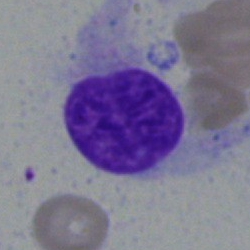

This is a lymphocyte.